Peripheral blood smear.
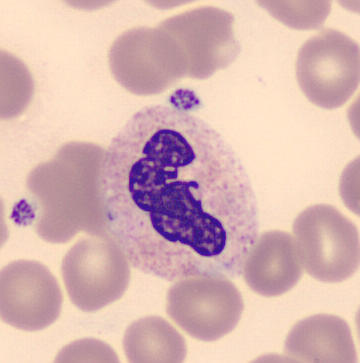Morphology consistent with a polymorphonuclear neutrophil.